Single-cell crop · bone marrow smear:
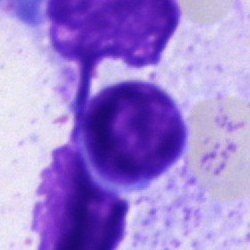 Cell at the center identified as a lymphocyte.